May-Grünwald-Giemsa stain. Bone marrow aspirate smear:
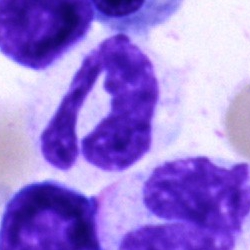

Classification = segmented neutrophil.